Bone marrow aspirate smear: 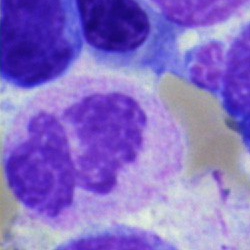
{"cell_type": "polymorphonuclear neutrophil"}